Bone marrow aspirate smear: 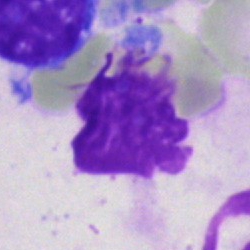

Cell = artefact.